Bone marrow aspirate smear — 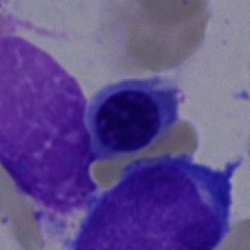 Cell: erythroblast.